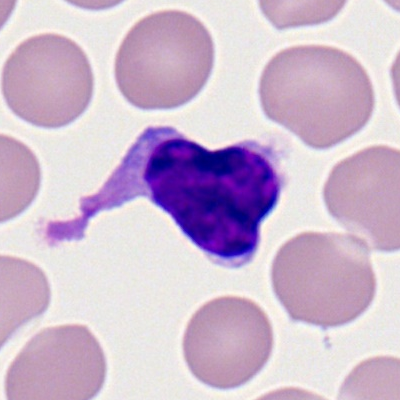Typical lymphocyte.